250×250 px; bone marrow aspirate smear
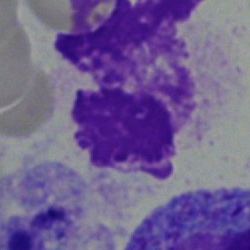
Cell type = artefact.